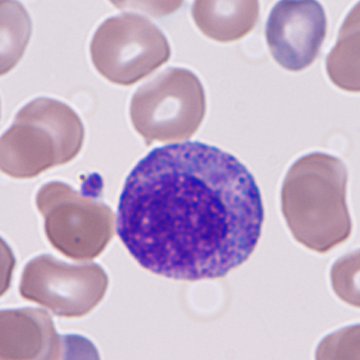 May-Grünwald-Giemsa-stained; 360×360; peripheral blood film. This is a granulocyte precursor.